250×250. Bone marrow smear: 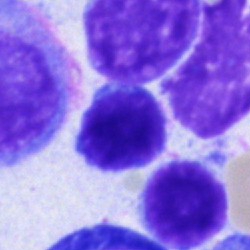 Morphology → lymphocyte.